Bone marrow aspirate smear — 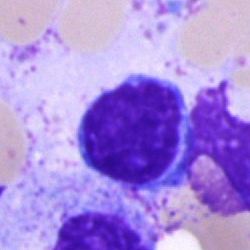 Cell at the center identified as a lymphocyte.